Bone marrow aspirate smear. 250 by 250 pixels — 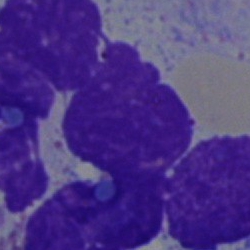 Morphological class: artifact.